250×250 px; MGG-stained; bone marrow smear:
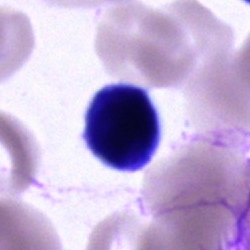 An unidentifiable cell.